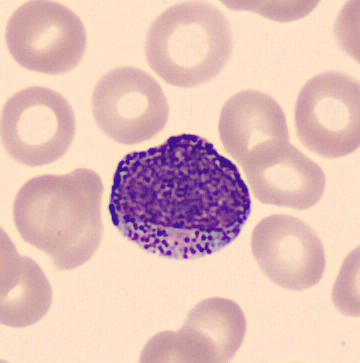 The cell type is progranulocyte. Image: Single-cell crop. May-Grünwald-Giemsa-stained. Peripheral blood smear.